Bone marrow aspirate smear:
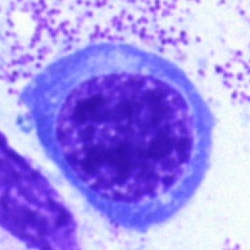 Morphology — normoblast.